Peripheral blood film; 100× oil immersion, 14.14 px/µm.
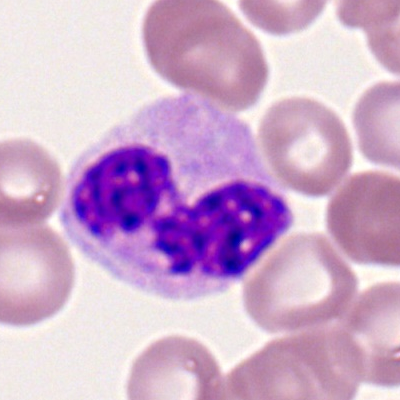

Cell at the center identified as a segmented neutrophil.